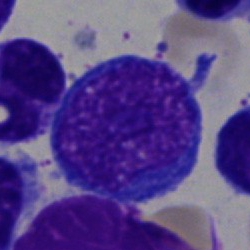Q: Identify the cell.
A: Normoblast.